40× oil immersion · bone marrow smear · cropped around one cell.
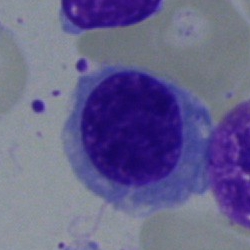{"cell_type": "normoblast"}